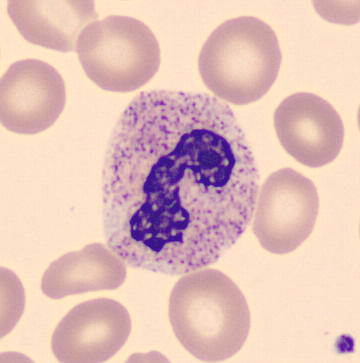 A band-form neutrophil on a peripheral blood smear.